Peripheral blood film — 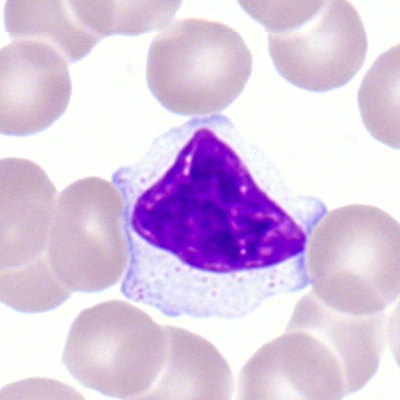
Cell: lymphocyte.